Bone marrow smear:
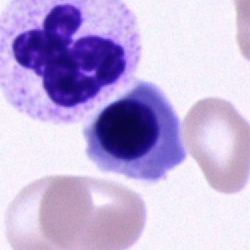 Morphology consistent with a nucleated red blood cell.